Bone marrow aspirate smear: 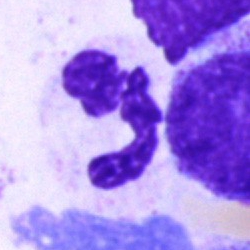
Q: What is shown here?
A: It is a segmented neutrophil.